Field centered on one cell; bone marrow aspirate smear:
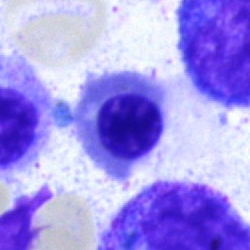Cell at the center identified as an erythroblast.